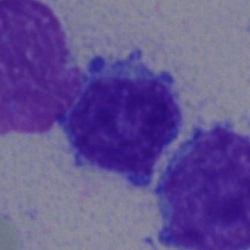Morphology → lymphocyte.